Bone marrow smear.
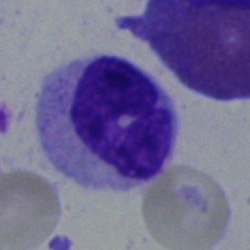Q: What is shown here?
A: This is a monocyte.